Bone marrow smear · MGG-stained:
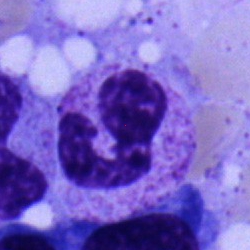 Specimen: bone marrow aspirate smear.
Cell: band neutrophil.